May-Grünwald-Giemsa/Pappenheim stain; bone marrow smear — 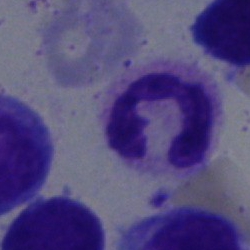 Specimen: bone marrow smear.
Cell: segmented neutrophil.
Lineage: myeloid.